Bone marrow aspirate smear · single-cell crop · Pappenheim-stained:
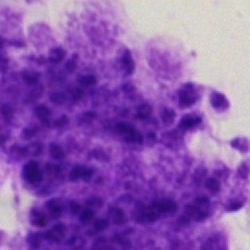

Q: What is shown here?
A: This is an artefact.